Brightfield microscopy, 40× oil immersion; bone marrow aspirate smear — 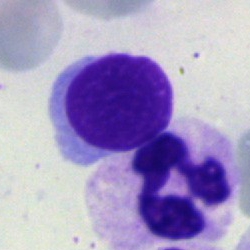

This is a segmented neutrophil.